MGG-stained. Bone marrow smear — 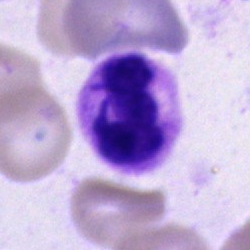 Morphology — neutrophil (segmented).